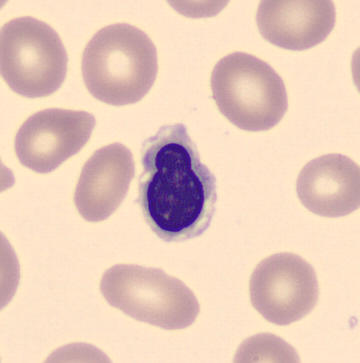
Impression → erythroblast.